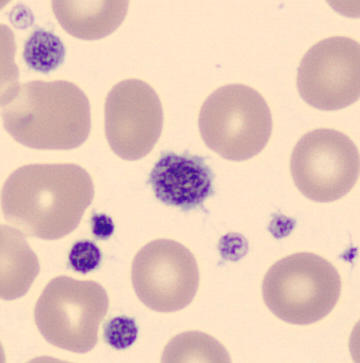Classification = platelet (thrombocyte). Peripheral blood smear · automated cell imaging (CellaVision DM96) · MGG stain.